Bone marrow smear. MGG-stained. Single-cell crop
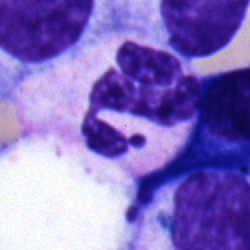

Q: Which cell type is shown here?
A: It is a polymorphonuclear neutrophil.